Pappenheim-stained. Bone marrow smear
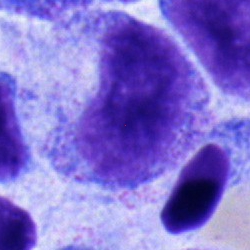 Myelocyte.